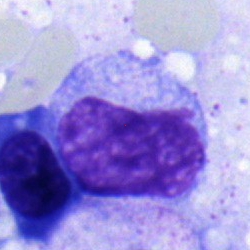
Single-cell crop from a bone marrow smear: metamyelocyte.